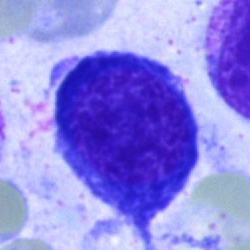

The cell is nucleated red cell.